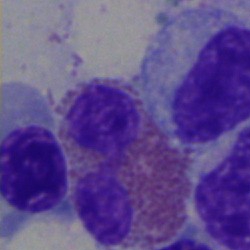

Specimen: bone marrow aspirate smear.
Cell: eosinophil.
Lineage: myeloid.